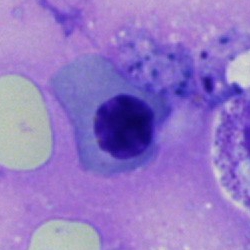
The cell shown is an erythroblast.